Bone marrow smear; 250×250: 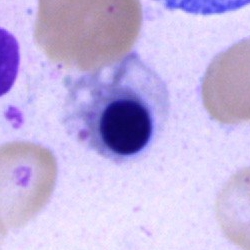
Morphological class: nucleated red blood cell.